Bone marrow aspirate smear.
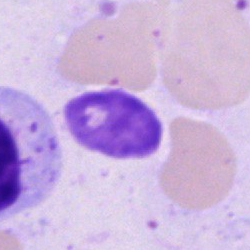 This is an artefact.